Bone marrow smear
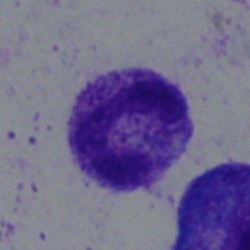
Q: Which cell type is shown here?
A: A neutrophil (segmented).